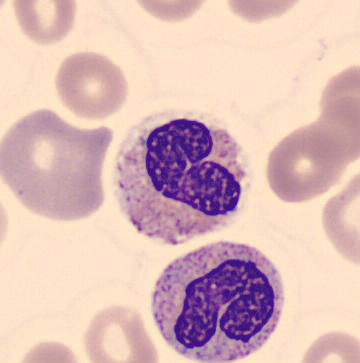
Preparation: Peripheral blood smear; 360×363 px.

Morphological class: band neutrophil.